Bone marrow aspirate smear.
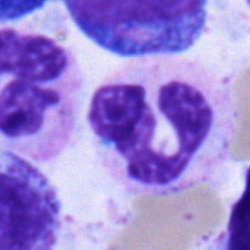
Q: What is shown here?
A: A segmented neutrophil.